Single-cell crop. Bone marrow aspirate smear. 40× objective, oil immersion:
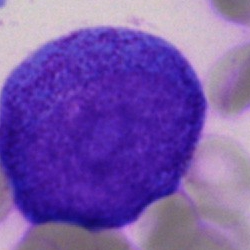Impression → progranulocyte.